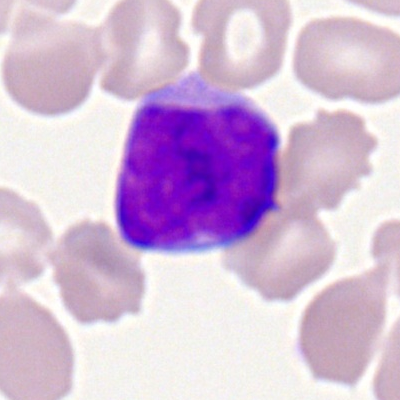Cell at the center identified as a myeloblast.